Bone marrow aspirate smear: 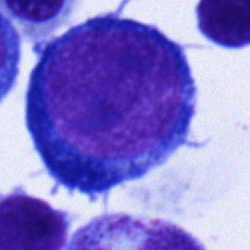 The cell shown is a proerythroblast.